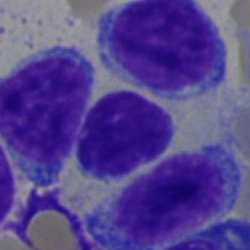 Single-cell crop from a bone marrow smear: lymphocyte.